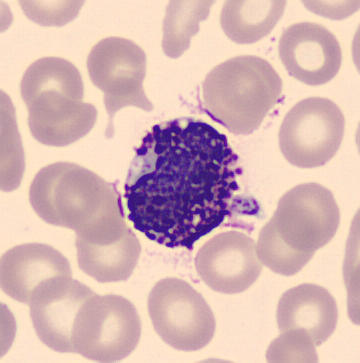
Peripheral blood film.

Identified as a basophilic granulocyte.